Cell of interest centered in the field · M8 digital microscope (Precipoint), 100× oil immersion · peripheral blood smear:
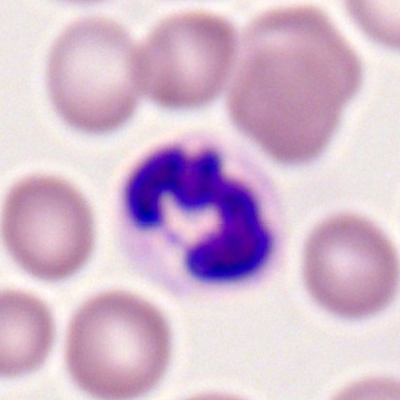

Specimen: peripheral blood smear.
Cell: neutrophil (segmented).
Lineage: myeloid.